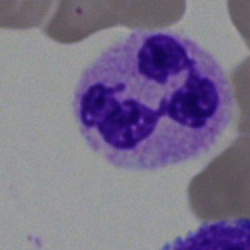Morphology — polymorphonuclear neutrophil.